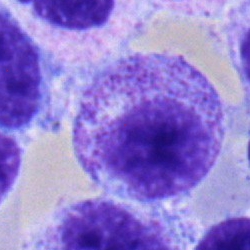
The classification is myelocyte.